Pappenheim-stained. Bone marrow aspirate smear — 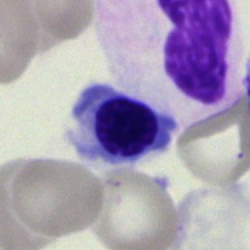Q: What type of cell is this?
A: Nucleated red blood cell.